Bone marrow smear: 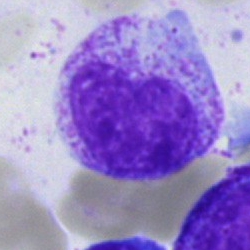

Q: What is the morphological classification of this cell?
A: It is a myelocyte.